Bone marrow aspirate smear
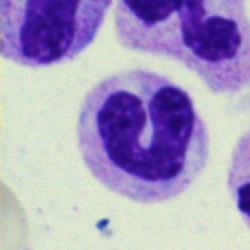 The cell shown is a band-form neutrophil.